Bone marrow smear. 40× objective, oil immersion:
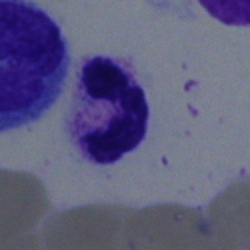

Specimen: bone marrow smear.
Morphological class: polymorphonuclear neutrophil.
Lineage: myeloid.